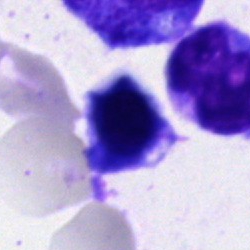Bone marrow aspirate smear, cell at the center — artifact.